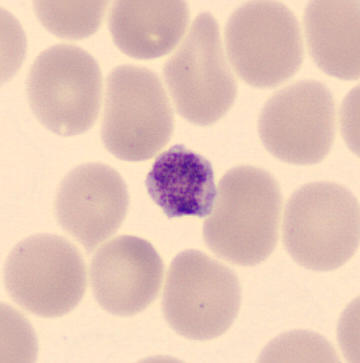

MGG stain. Peripheral blood film. 360 by 363 pixels.
Showing a thrombocyte.